Bone marrow smear
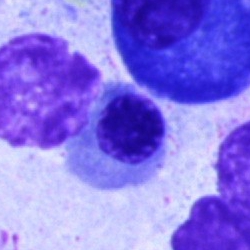
Classification: nucleated red blood cell.